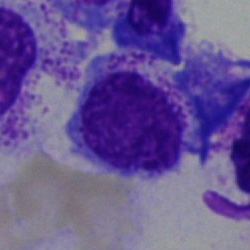Q: What type of cell is this?
A: Myelocyte.